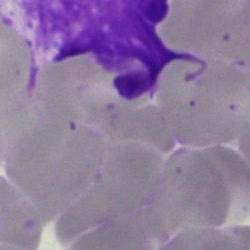Cell at the center identified as an artifact.